Field centered on one cell. 250×250 px. Bone marrow smear — 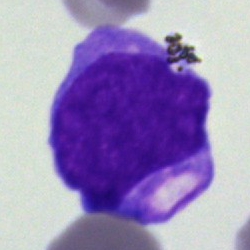
Cell — blast.